Peripheral blood film. Cell of interest centered in the field. Brightfield, 100× oil-immersion objective: 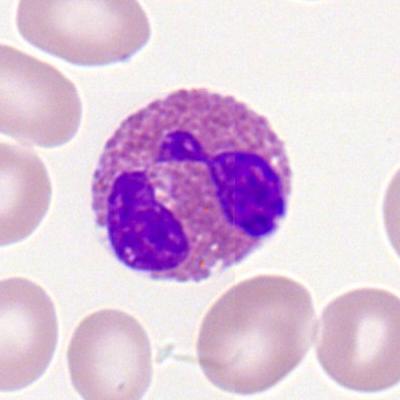Cell type = eosinophil.